Bone marrow aspirate smear.
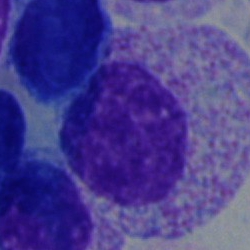

Classification — myelocyte.